Brightfield microscopy, 40× oil immersion; bone marrow smear.
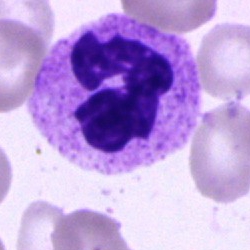Cell type — polymorphonuclear neutrophil.